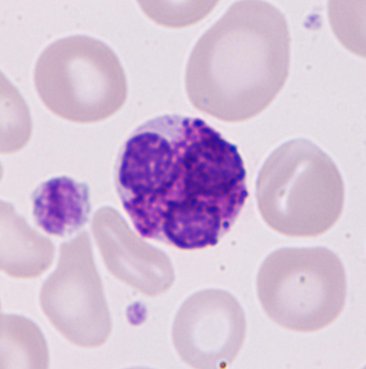
Cell = basophilic granulocyte.